Bone marrow aspirate smear.
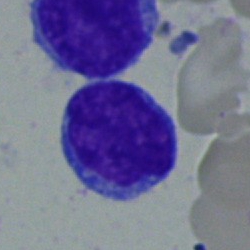
Q: What cell is this?
A: Lymphocyte.